Bone marrow aspirate smear; 250 by 250 pixels
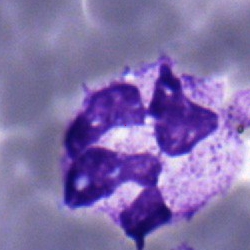Cell type = polymorphonuclear neutrophil.